Bone marrow smear · 40× oil immersion — 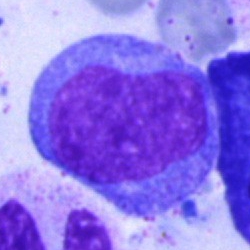 {"cell_type": "blast"}